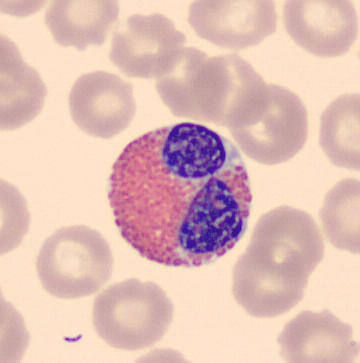

Automated cell imaging (CellaVision DM96) · field centered on one cell. Specimen: peripheral blood film.
Cell type: eosinophilic granulocyte.